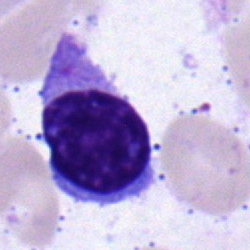 Cell: nucleated red cell.